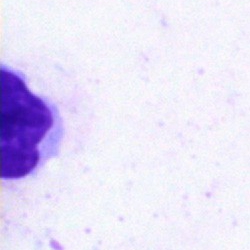 Q: What is shown here?
A: This is an artifact.